Peripheral blood smear — 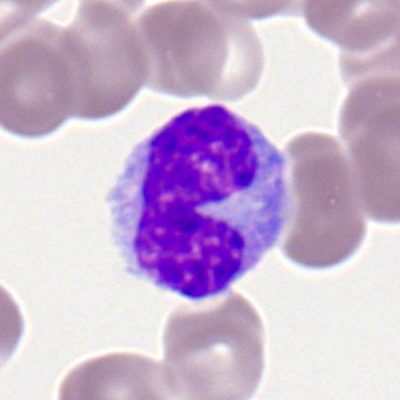
Morphology — monocyte.